Bone marrow aspirate smear
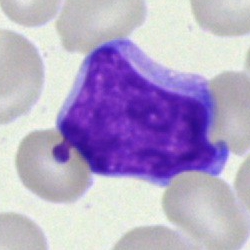

Q: What is the morphological classification of this cell?
A: Blast.